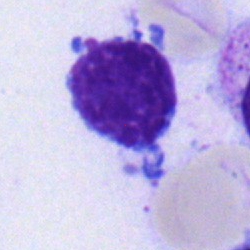 Single-cell crop from a bone marrow smear: lymphocyte.